Peripheral blood film · field centered on one cell · M8 digital microscope (Precipoint), 100× oil immersion.
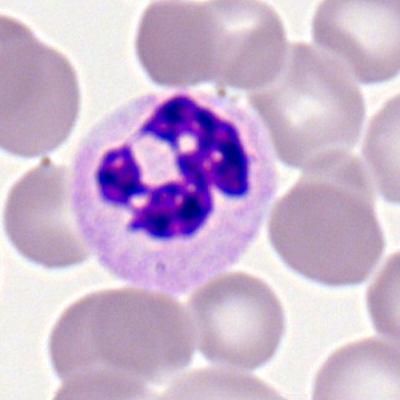

Cell at the center identified as a segmented neutrophil.